Single-cell crop; peripheral blood film: 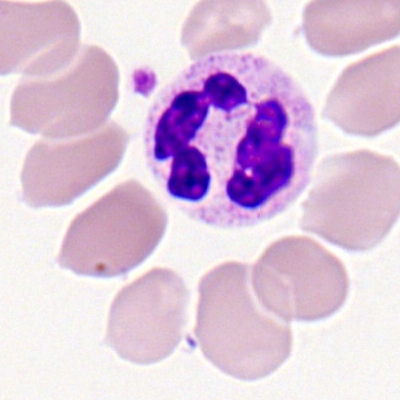 Q: What cell is this?
A: A neutrophil (segmented).